Bone marrow smear; brightfield, 40× oil-immersion objective; cropped around one cell
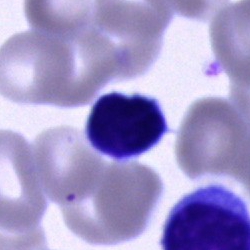

This is a lymphocyte.